Bone marrow aspirate smear
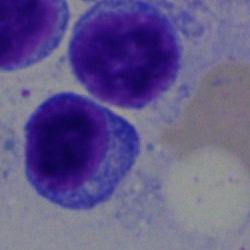
Specimen: bone marrow smear.
Cell type: lymphocyte.
Lineage: lymphoid.